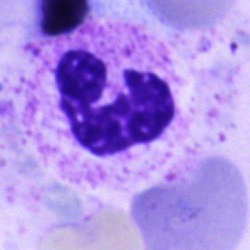

The morphological class is neutrophil (segmented).